Bone marrow aspirate smear
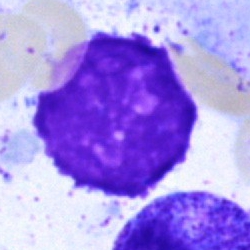The cell shown is an artefact.